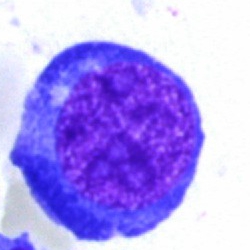 This is an erythroblast.